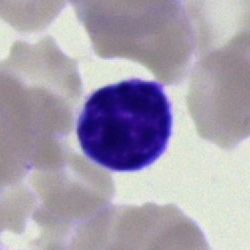 Cell at the center identified as a lymphocyte.